250×250. May-Grünwald-Giemsa stain. Bone marrow smear:
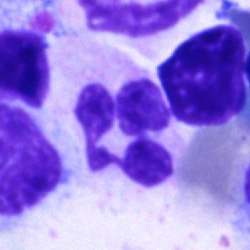
This is a polymorphonuclear neutrophil.